250×250 px · May-Grünwald-Giemsa/Pappenheim stain · bone marrow aspirate smear:
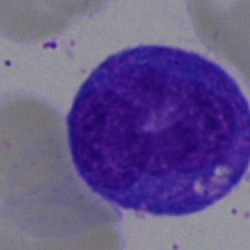Impression → promyelocyte.